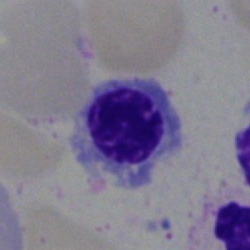Single-cell crop from a bone marrow smear: normoblast.